Peripheral blood film.
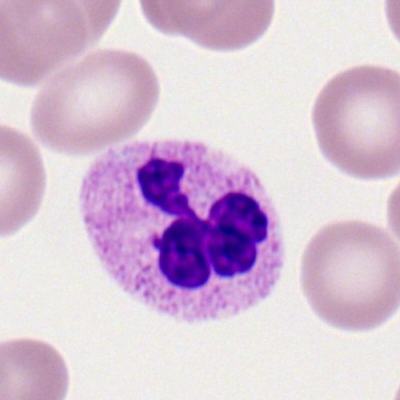
The cell type is neutrophil (segmented).